Bone marrow smear:
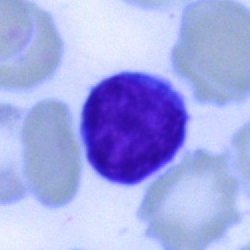

Lymphocyte.